Bone marrow aspirate smear: 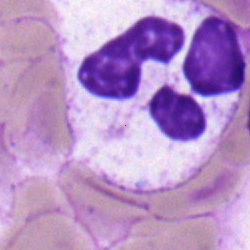

{"cell_type": "neutrophil (segmented)", "lineage": "myeloid"}